Romanowsky-type stain. Peripheral blood film
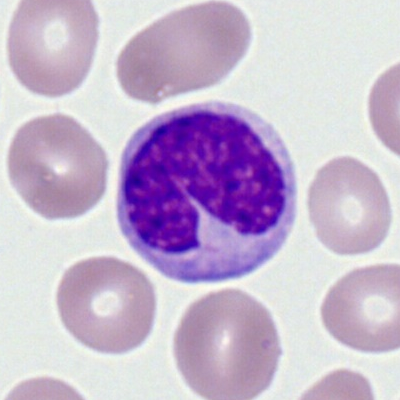
Impression → monocyte.